Cropped around one cell · bone marrow smear · brightfield microscopy, 40× oil immersion — 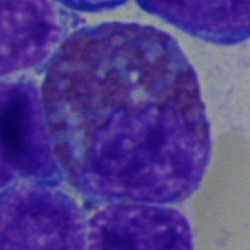Classification = eosinophil.